Bone marrow smear — 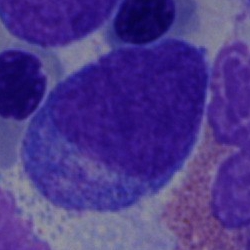Specimen: bone marrow smear.
Cell type: progranulocyte.